Bone marrow smear.
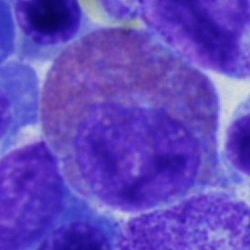Q: What is the morphological classification of this cell?
A: An eosinophil.